40× oil immersion. Image size 250×250. Bone marrow aspirate smear — 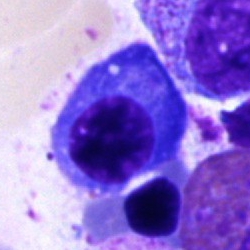This is a plasma cell.